Bone marrow smear: 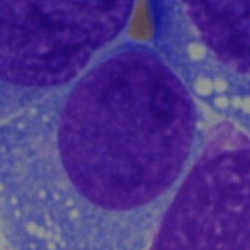
Q: Identify the cell.
A: It is a blast.